Bone marrow aspirate smear — 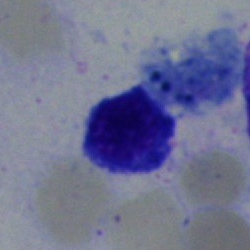 The cell shown is a lymphocyte.